Bone marrow smear; brightfield microscopy, 40× oil immersion
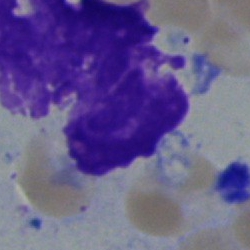

Morphological class — artefact.